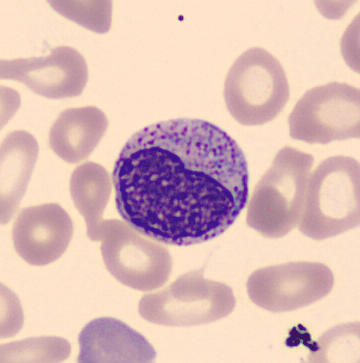
Acquisition: Peripheral blood film.
Classification = myelocyte.